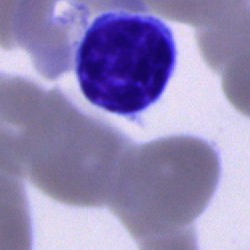 Showing a lymphocyte.